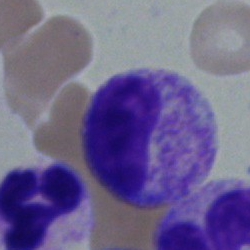Cell: metamyelocyte.